Bone marrow aspirate smear
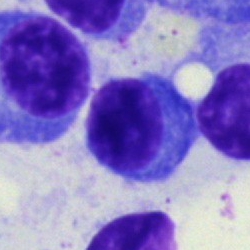

Morphology — plasmacyte.